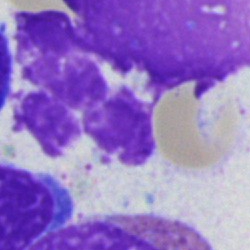{"cell_type": "artifact"}